Bone marrow smear; single-cell crop:
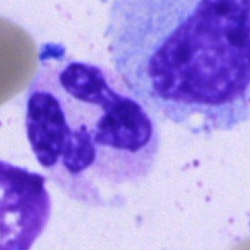
Specimen: bone marrow aspirate smear.
Cell type: segmented neutrophil.